Bone marrow aspirate smear · image size 250×250:
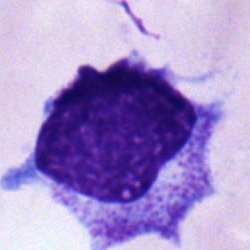Cell at the center identified as a myelocyte.